Bone marrow aspirate smear
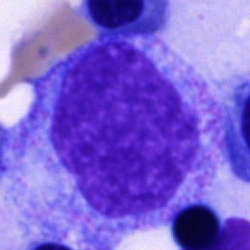 {"cell_type": "promyelocyte"}